Bone marrow smear. Field centered on one cell — 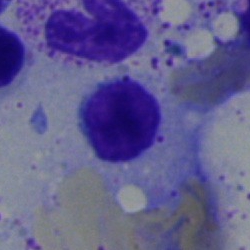 Morphological class: lymphocyte.